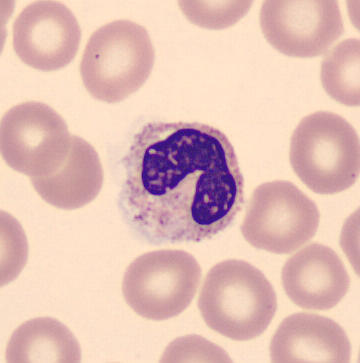
Preparation: MGG stain; automated cell imaging (CellaVision DM96); peripheral blood film.
Morphology — stab cell.